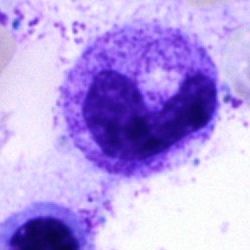The morphological class is neutrophil (band).